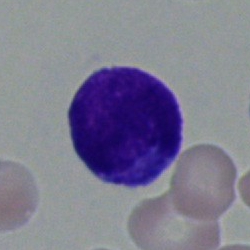Classification — blast.